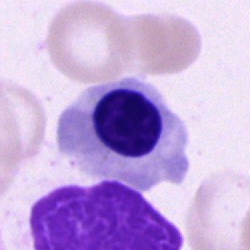 Q: What is the morphological classification of this cell?
A: It is a normoblast.